MGG-stained; bone marrow aspirate smear; brightfield, 40× oil-immersion objective.
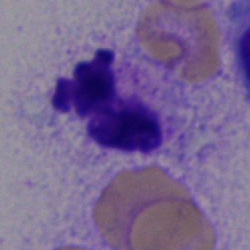

Impression — segmented neutrophil.